Bone marrow smear; May-Grünwald-Giemsa stain; 40× objective, oil immersion — 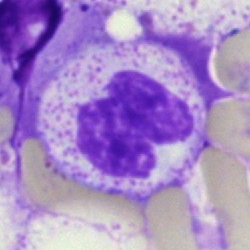

Q: What cell is this?
A: This is a polymorphonuclear neutrophil.